Peripheral blood film. 100× oil immersion. Cell of interest centered in the field: 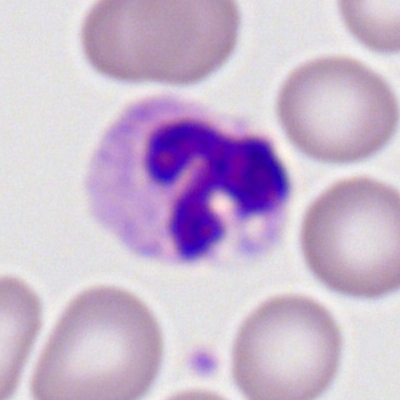 Q: Identify the cell.
A: A segmented neutrophil.